Bone marrow aspirate smear.
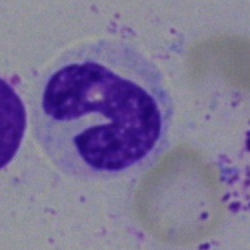
Morphology → segmented neutrophil.